Bone marrow smear:
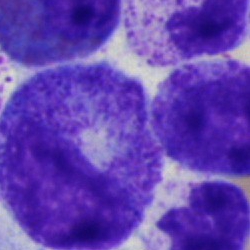
The cell shown is a progranulocyte.